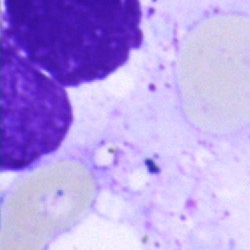 Q: What is shown here?
A: It is an artefact.